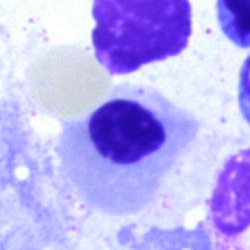 Morphology — erythroblast.